40× oil immersion. Bone marrow aspirate smear. Single-cell crop
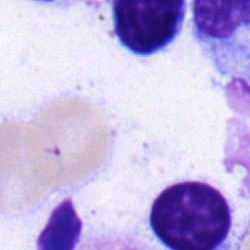
Morphology consistent with a lymphocyte.